Peripheral blood smear — 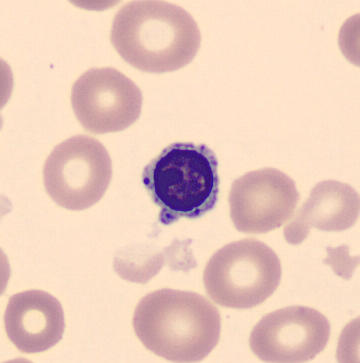Nucleated red cell.